Bone marrow aspirate smear · Pappenheim-stained · 40× oil immersion
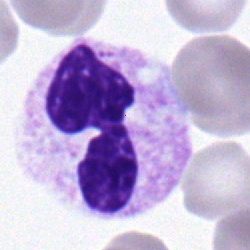A segmented neutrophil.